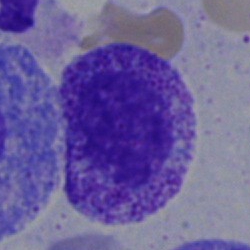Q: Which cell type is shown here?
A: A myelocyte.